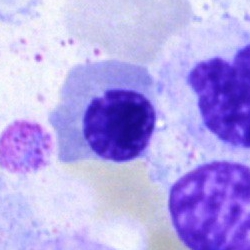Q: What is shown here?
A: It is a normoblast.